Bone marrow aspirate smear: 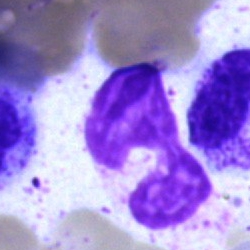
Impression — artefact.